Bone marrow aspirate smear
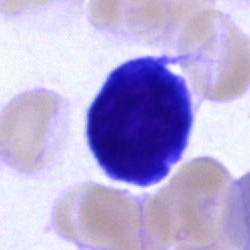The cell type is lymphocyte.